Bone marrow smear:
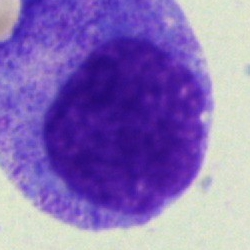

Morphology → promyelocyte.